40× objective, oil immersion. Bone marrow aspirate smear. Cell of interest centered in the field
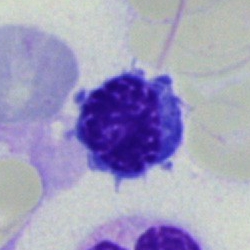{"cell_type": "nucleated red blood cell", "lineage": "erythroid"}